Bone marrow smear · May-Grünwald-Giemsa stain:
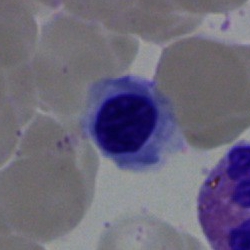 Q: Identify the cell.
A: Normoblast.